Bone marrow aspirate smear; 250×250 px; Pappenheim-stained:
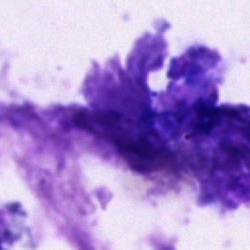 Classification: artifact.